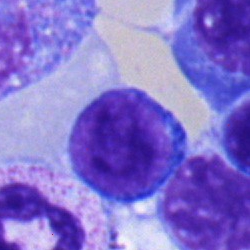

The cell is normoblast.